Bone marrow smear:
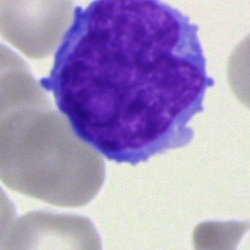
The cell is blast.